100× oil immersion · peripheral blood smear:
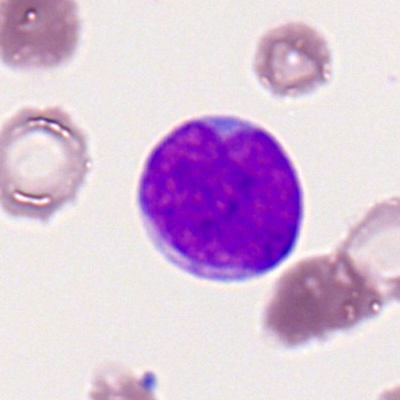
Myeloid blast.